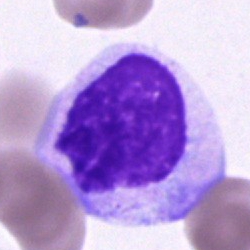
The cell is myelocyte.